40× objective, oil immersion; bone marrow smear
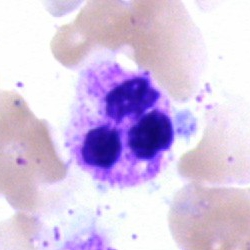

A polymorphonuclear neutrophil.